Bone marrow smear:
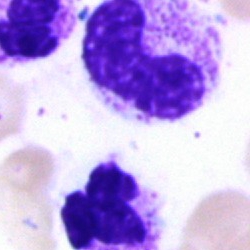 Cell type: neutrophil (band).